40× objective, oil immersion · bone marrow aspirate smear.
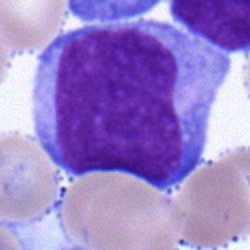

A blast cell.